Bone marrow smear · 250×250.
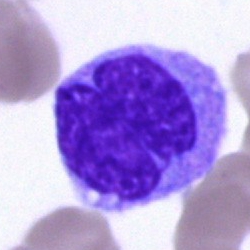 Monocyte.